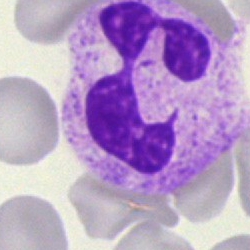 Morphological class = polymorphonuclear neutrophil.